40× objective, oil immersion · bone marrow aspirate smear · 250×250: 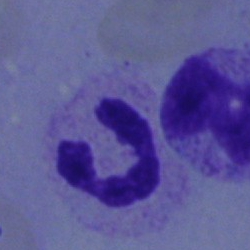Showing a segmented neutrophil.